Bone marrow smear; May-Grünwald-Giemsa stain; single-cell crop: 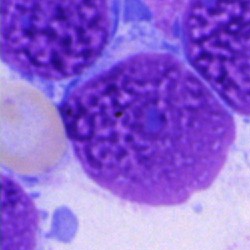
Morphological class: artifact.